Bone marrow smear: 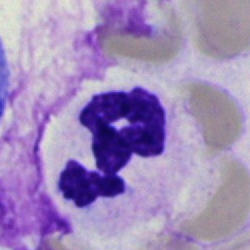
Cell type = polymorphonuclear neutrophil.